Bone marrow smear
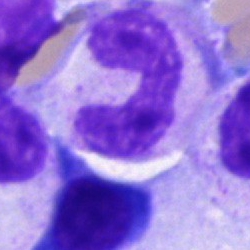
Showing a neutrophil (band).